Bone marrow smear · May-Grünwald-Giemsa stain.
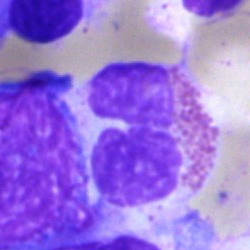 The morphological class is eosinophilic granulocyte.